Bone marrow aspirate smear.
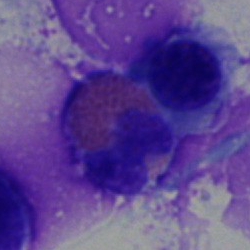

The cell is eosinophil.